Bone marrow smear
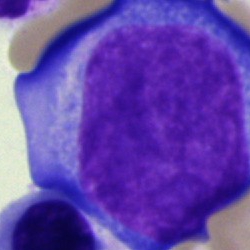 Specimen: bone marrow aspirate smear.
Classification: proerythroblast.
Lineage: erythroid.